Brightfield microscopy, 40× oil immersion; bone marrow aspirate smear — 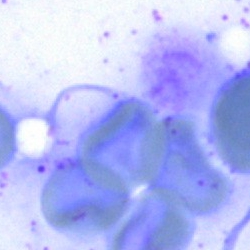 This is an artifact.